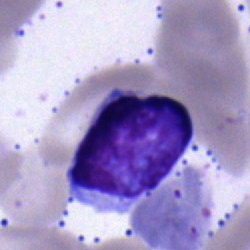Cell: lymphocyte.